250×250 · field centered on one cell · bone marrow aspirate smear — 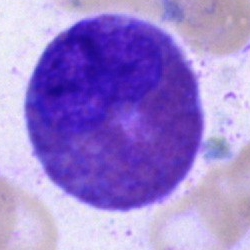

Morphology consistent with an eosinophilic granulocyte.